Bone marrow smear; 40× oil immersion: 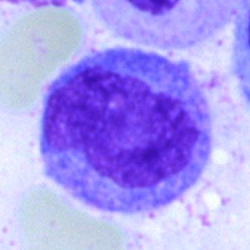
Specimen: bone marrow aspirate smear.
Cell type: metamyelocyte.
Lineage: myeloid.